Bone marrow smear.
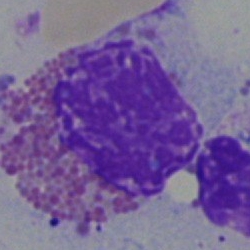

Impression → eosinophil.